Bone marrow aspirate smear
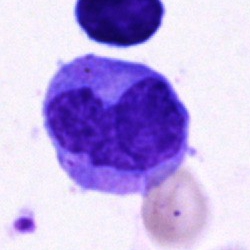
This is a monocyte.